40× oil immersion. Bone marrow aspirate smear.
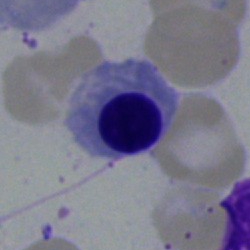 A nucleated red cell.